Bone marrow smear. Cell of interest centered in the field: 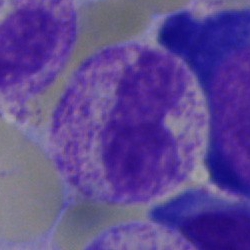
Impression → stab cell.